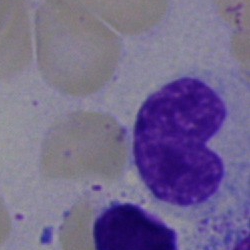

The cell is neutrophil (band).